Cropped around one cell; bone marrow aspirate smear
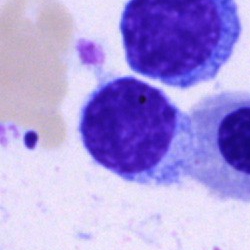This is a lymphocyte.